400×400. Peripheral blood smear: 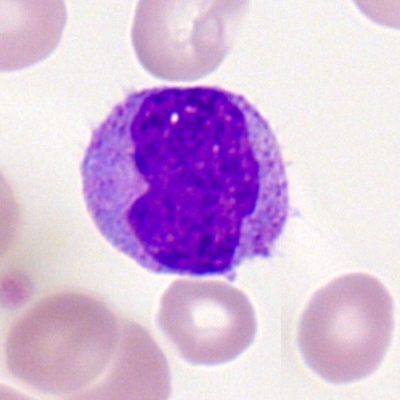Morphology consistent with a monocyte.